Bone marrow aspirate smear: 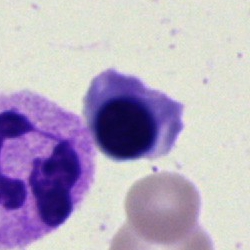

This is a nucleated red cell.